Bone marrow aspirate smear. Single-cell crop. Brightfield microscopy, 40× oil immersion
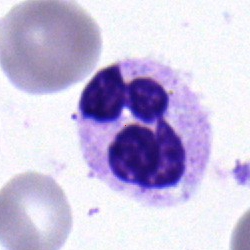Morphological class: neutrophil (segmented).